Bone marrow smear: 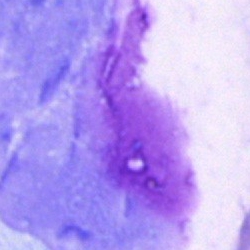
Classification = artifact.